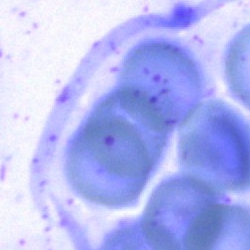 Morphological class: artefact.